Peripheral blood smear — 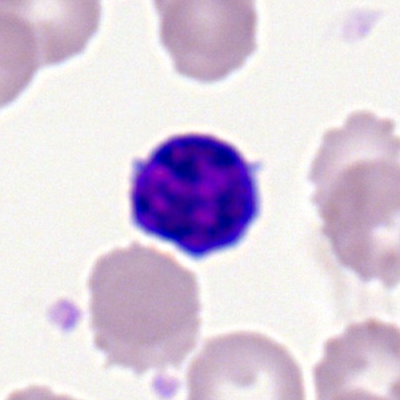

Specimen: peripheral blood film.
Cell type: lymphocyte.